Bone marrow aspirate smear:
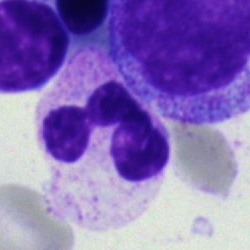Cell: polymorphonuclear neutrophil.